Bone marrow smear · cropped around one cell.
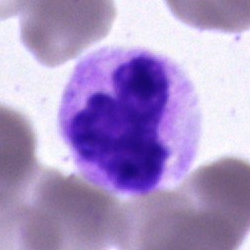
Segmented neutrophil.